Bone marrow smear. Image size 250×250
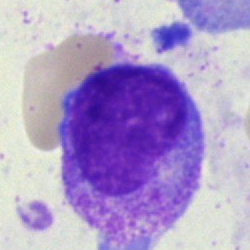Cell — myelocyte.